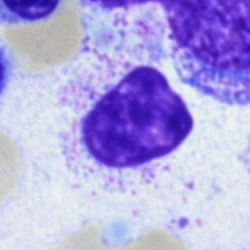

The cell is myelocyte.